Bone marrow aspirate smear: 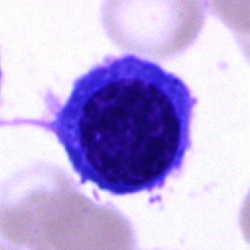 Normoblast.